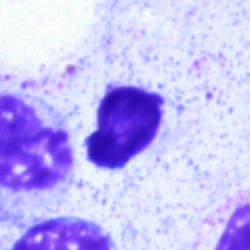
Classification = artifact.